Bone marrow smear.
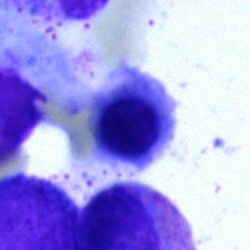

Nucleated red blood cell.